Bone marrow aspirate smear — 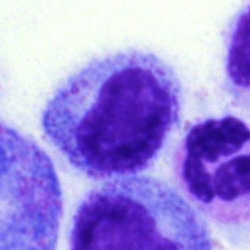Specimen: bone marrow aspirate smear.
Cell type: myelocyte.